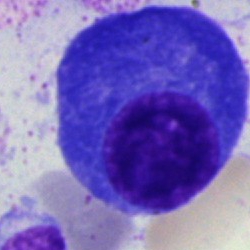

Cell — plasma cell.